Bone marrow aspirate smear:
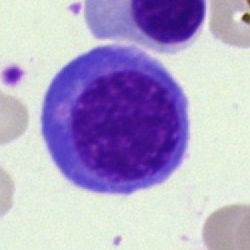

A nucleated red blood cell.